Bone marrow aspirate smear.
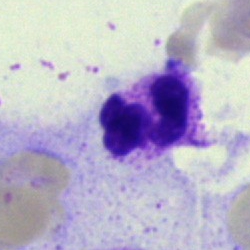 Specimen: bone marrow aspirate smear.
Cell: neutrophil (segmented).